250×250. Bone marrow smear. Single-cell crop:
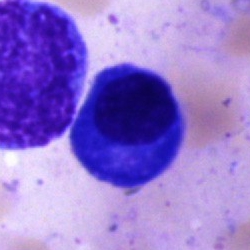
Morphology → plasmacyte.